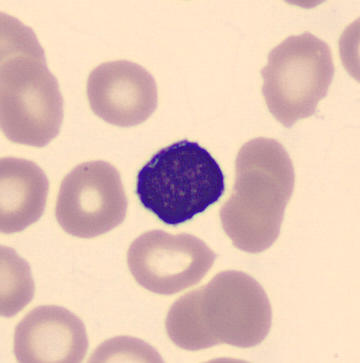 {"cell_type": "lymphocyte", "lineage": "lymphoid"}